Bone marrow aspirate smear
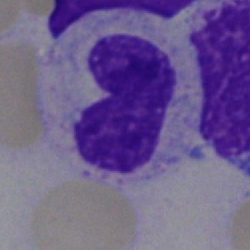 Specimen: bone marrow smear.
Classification: stab cell.